250×250. Pappenheim-stained. Bone marrow smear.
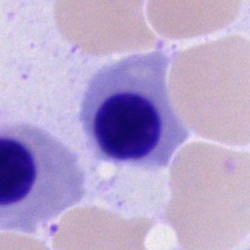 Erythroblast.